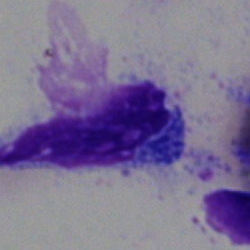
Bone marrow aspirate smear, cell at the center — artifact.